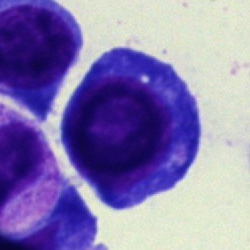The morphological class is erythroblast.